Bone marrow smear
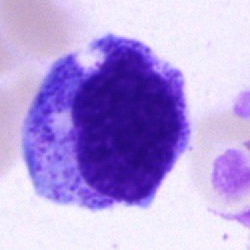
Classification = promyelocyte.